250×250 px · cropped around one cell · bone marrow aspirate smear — 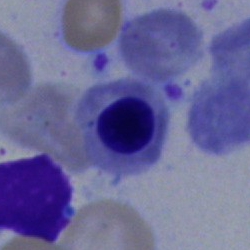 Q: Identify the cell.
A: Erythroblast.